Bone marrow smear. 40× oil immersion
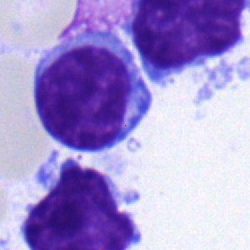

Morphology consistent with a lymphocyte.